250×250. Bone marrow aspirate smear:
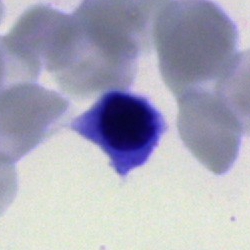This is an erythroblast.